Bone marrow aspirate smear:
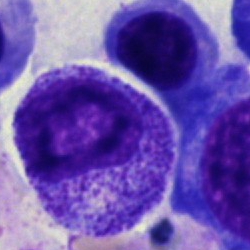 Specimen: bone marrow aspirate smear.
Cell type: myelocyte.
Lineage: myeloid.